Brightfield, 40× oil-immersion objective. Bone marrow smear:
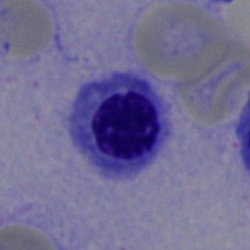An erythroblast.